Bone marrow smear — 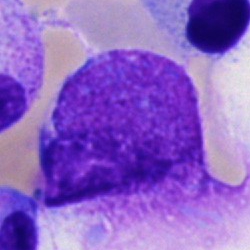An artefact.